Bone marrow smear — 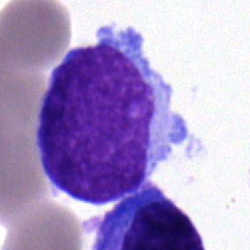

Morphology → blast cell.